Bone marrow aspirate smear:
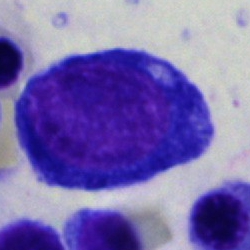 Q: What type of cell is this?
A: This is a pronormoblast.